Bone marrow aspirate smear: 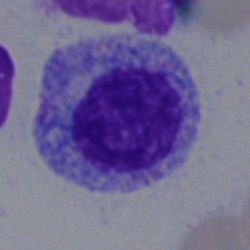

Morphology → myelocyte.